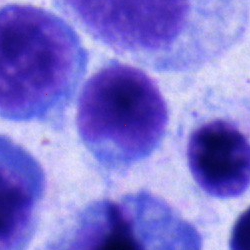 Single-cell crop from a bone marrow smear: promyelocyte.